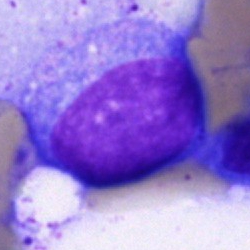

Cell at the center identified as a blast.